Bone marrow aspirate smear; brightfield, 40× oil-immersion objective:
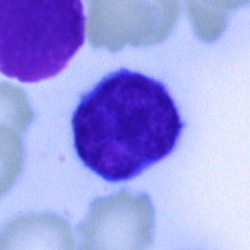A lymphocyte.